Bone marrow smear. May-Grünwald-Giemsa/Pappenheim stain.
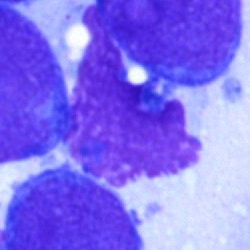
Artefact.